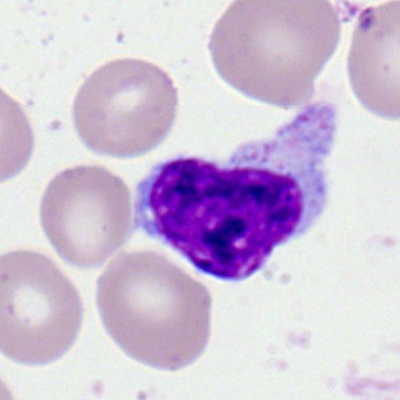

Peripheral blood film, cell at the center — typical lymphocyte.